Bone marrow smear
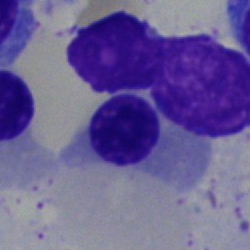

This is a normoblast.